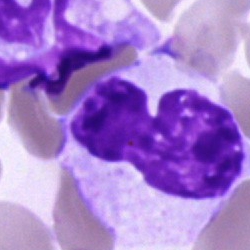Q: Identify the cell.
A: This is an unidentifiable cell.